Single-cell crop. Bone marrow aspirate smear
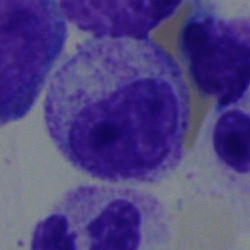

This is a myelocyte.